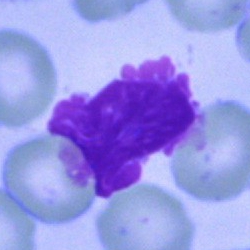

Cell type — artefact.